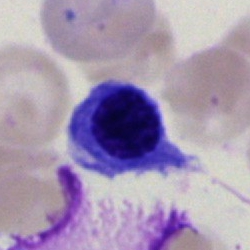 The cell shown is an erythroblast.